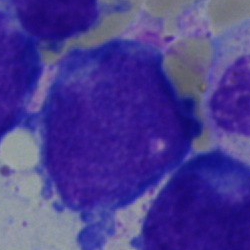 The cell type is blast.